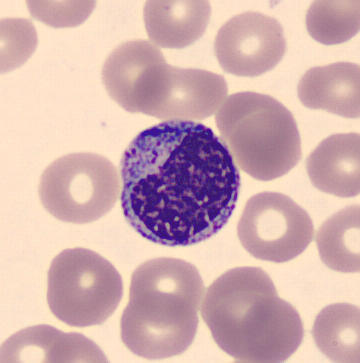Image: May Grünwald-Giemsa stain; peripheral blood smear. Impression — myelocyte.